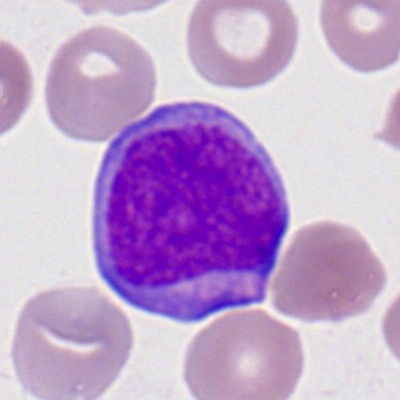The cell is myeloid blast.